Peripheral blood film — 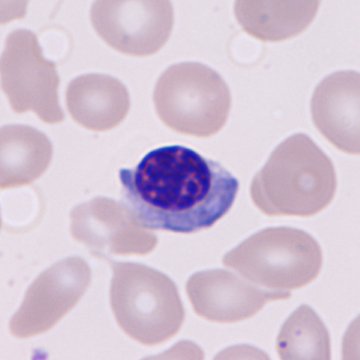
This is a normoblast.